Cropped around one cell. Bone marrow smear — 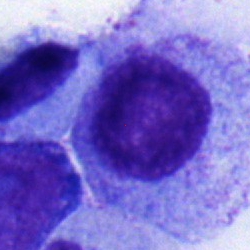
Myelocyte.